40× objective, oil immersion · bone marrow smear — 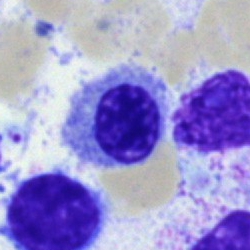The cell type is nucleated red blood cell.